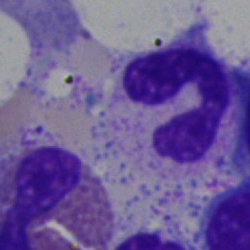Single-cell crop from a bone marrow smear: polymorphonuclear neutrophil.